Pappenheim-stained; bone marrow aspirate smear — 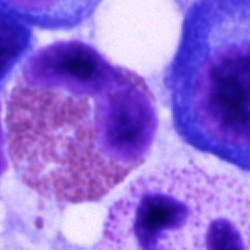 This is an eosinophil.